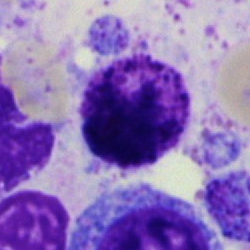Q: What is the morphological classification of this cell?
A: A basophilic granulocyte.